Bone marrow aspirate smear
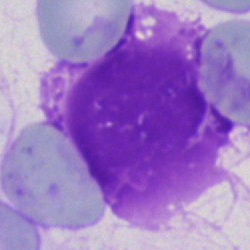 Cell at the center identified as an artefact.